Bone marrow smear.
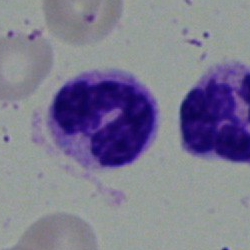Showing a polymorphonuclear neutrophil.